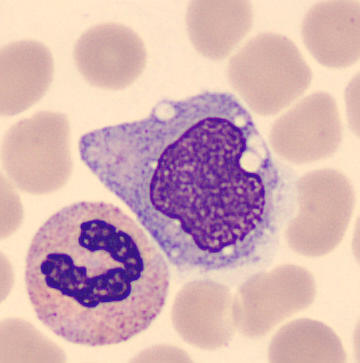Cell: monocyte.